May-Grünwald-Giemsa stain; bone marrow smear.
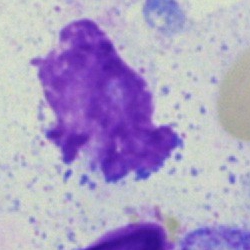 The morphological class is artefact.